Bone marrow smear:
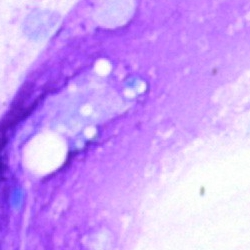 Specimen: bone marrow smear.
Morphological class: artifact.